Bone marrow aspirate smear; cropped around one cell; 40× oil immersion.
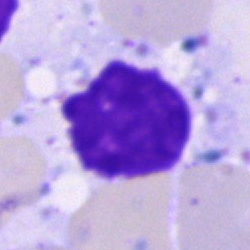 Cell at the center identified as an artefact.